Brightfield, 40× oil-immersion objective · bone marrow smear · May-Grünwald-Giemsa/Pappenheim stain:
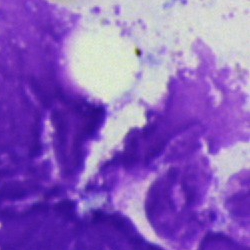

Showing an artefact.